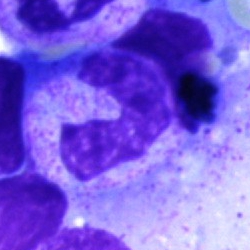

Morphology → stab cell.